Bone marrow aspirate smear · brightfield microscopy, 40× oil immersion.
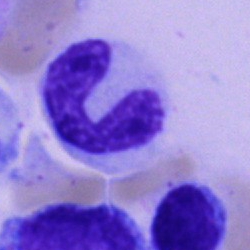Morphological class — stab cell.